Bone marrow aspirate smear.
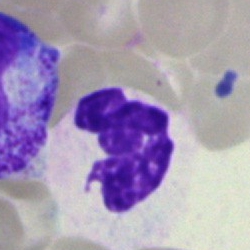

{"cell_type": "neutrophil (segmented)", "lineage": "myeloid"}